Bone marrow smear
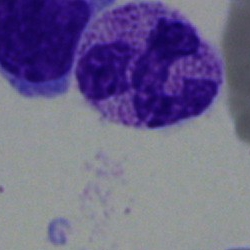

Specimen: bone marrow aspirate smear.
Classification: polymorphonuclear neutrophil.
Lineage: myeloid.